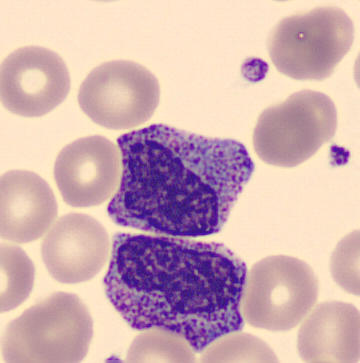 Impression — myelocyte.